May-Grünwald-Giemsa/Pappenheim stain. Bone marrow aspirate smear: 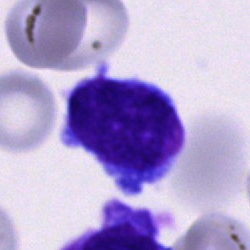Q: What is shown here?
A: A blast.